250 by 250 pixels · bone marrow smear
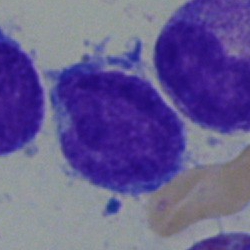

Cell = blast.